Bone marrow smear — 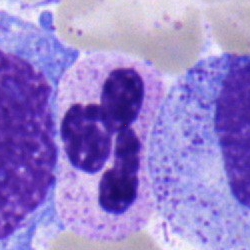

{"cell_type": "segmented neutrophil", "lineage": "myeloid"}